May-Grünwald-Giemsa/Pappenheim stain. Bone marrow aspirate smear — 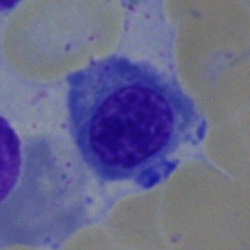The cell type is erythroblast.